250 by 250 pixels. Bone marrow aspirate smear:
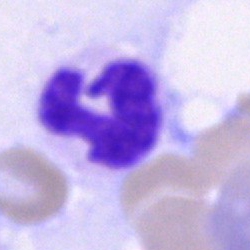 {"cell_type": "neutrophil (segmented)", "lineage": "myeloid"}